250 by 250 pixels · bone marrow smear · field centered on one cell — 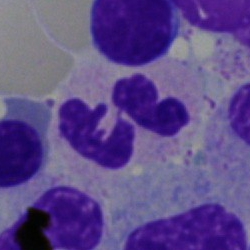

Cell type — polymorphonuclear neutrophil.